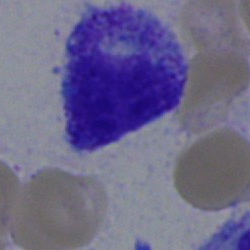 Q: What type of cell is this?
A: This is a myelocyte.